Pappenheim-stained. Bone marrow smear. Brightfield, 40× oil-immersion objective
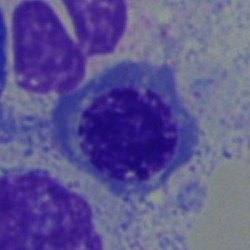
Specimen: bone marrow aspirate smear.
Cell: nucleated red cell.